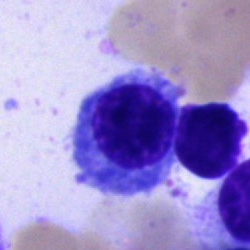 Specimen: bone marrow smear.
Morphological class: nucleated red blood cell.